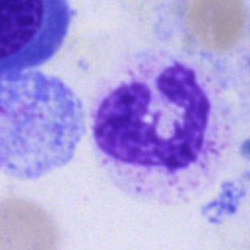

Morphological class: polymorphonuclear neutrophil.